Bone marrow aspirate smear. Image size 250×250:
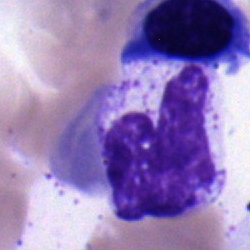 Specimen: bone marrow aspirate smear.
Cell: neutrophil (segmented).